40× oil immersion · bone marrow aspirate smear: 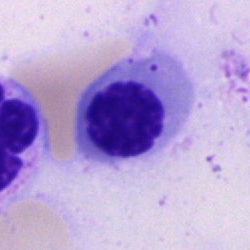The cell type is nucleated red blood cell.